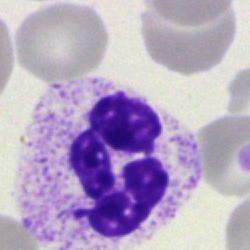 Showing a neutrophil (segmented).